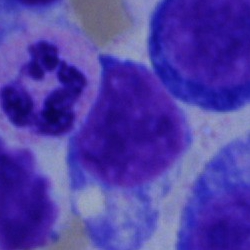 Single-cell crop from a bone marrow smear: segmented neutrophil.